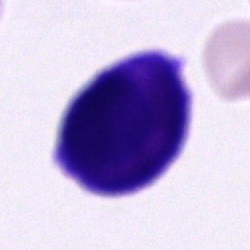 {"cell_type": "unidentifiable cell"}